Bone marrow smear. 40× oil immersion. Image size 250×250 — 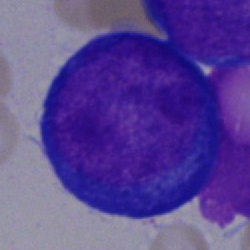

A pronormoblast.